Bone marrow smear.
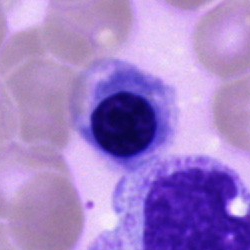

Impression — normoblast.